Bone marrow smear:
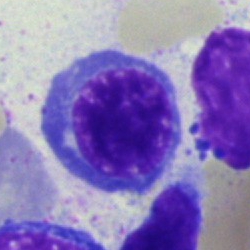Q: What cell is this?
A: It is a normoblast.